Bone marrow smear — 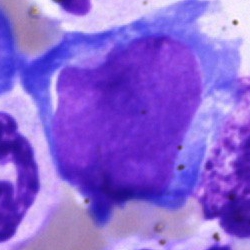
Classification = pronormoblast.